40× objective, oil immersion. Bone marrow aspirate smear.
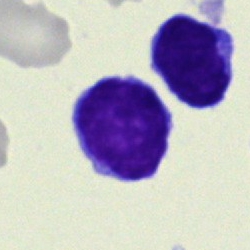

The cell shown is a lymphocyte.